40× objective, oil immersion. Pappenheim-stained. Bone marrow smear: 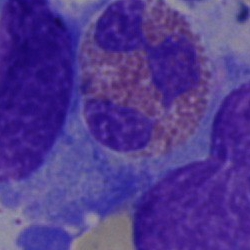

Showing an eosinophilic granulocyte.